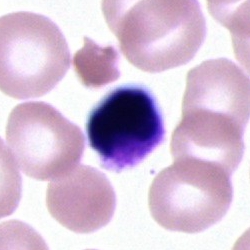

Cell — unidentifiable cell.